Bone marrow smear — 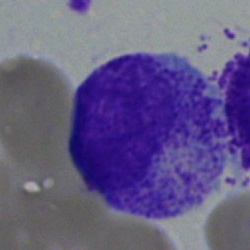
Showing a myelocyte.